Single-cell crop · bone marrow smear
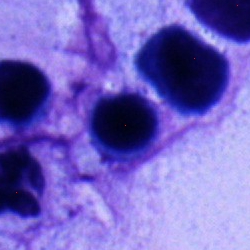Specimen: bone marrow aspirate smear.
Classification: lymphocyte.